400×400 px; peripheral blood smear; Romanowsky-type stain.
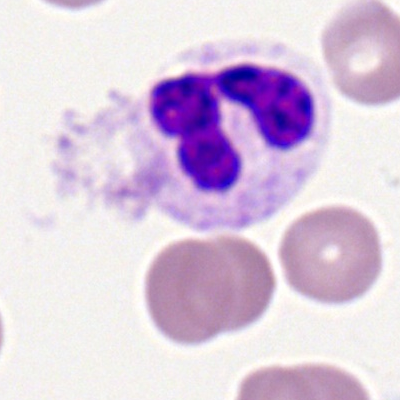Cell at the center identified as a segmented neutrophil.